Bone marrow smear.
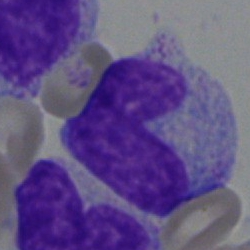
Specimen: bone marrow smear.
Cell type: monocyte.
Lineage: myeloid.